Bone marrow smear.
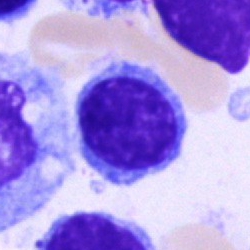

Specimen: bone marrow aspirate smear.
Morphological class: lymphocyte.